Bone marrow smear — 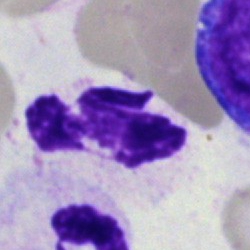Polymorphonuclear neutrophil.